Bone marrow aspirate smear; 250×250 px; field centered on one cell — 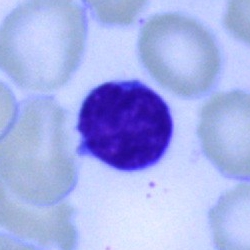

Q: What cell is this?
A: It is a lymphocyte.